Bone marrow aspirate smear: 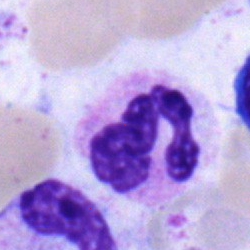 The classification is segmented neutrophil.